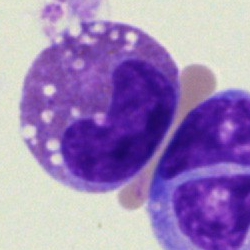Specimen: bone marrow smear.
Cell type: eosinophilic granulocyte.